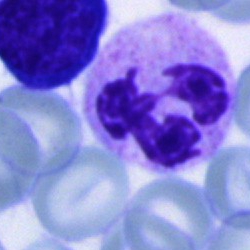
Showing a neutrophil (segmented).